Bone marrow aspirate smear; cropped around one cell; May-Grünwald-Giemsa stain: 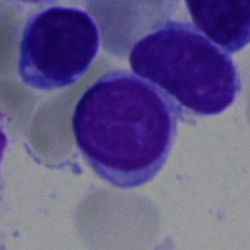

The cell shown is a lymphocyte.